Bone marrow smear · brightfield, 40× oil-immersion objective: 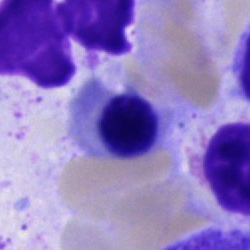

{"cell_type": "normoblast"}